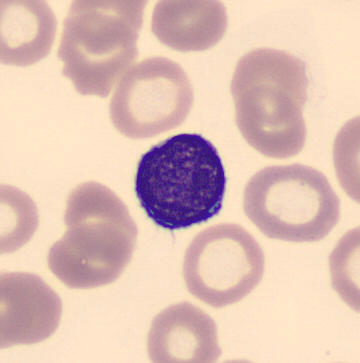Image: Single-cell crop. Specimen: peripheral blood smear.
Classification: lymphocyte.